Bone marrow aspirate smear — 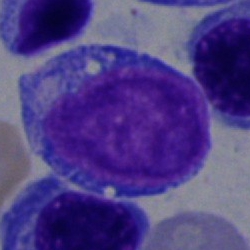

A blast.